Cropped around one cell. Bone marrow aspirate smear: 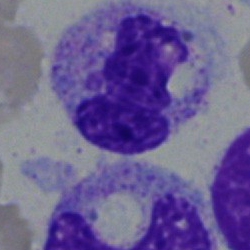 Specimen: bone marrow smear.
Morphological class: neutrophil (segmented).
Lineage: myeloid.